Romanowsky-type stain; peripheral blood film.
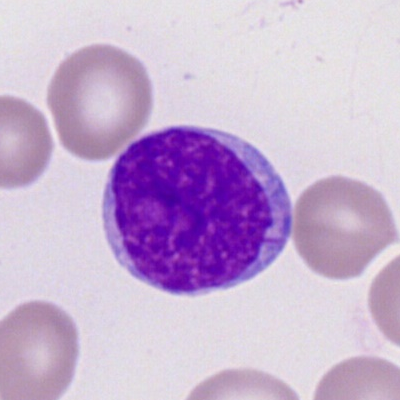 The cell type is myeloid blast.